Single-cell crop; bone marrow smear
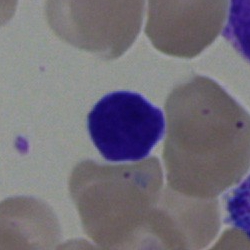Showing a hairy cell.